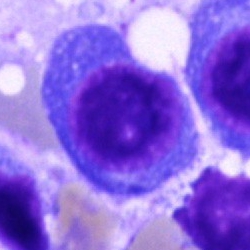
Showing a plasma cell.